Bone marrow aspirate smear:
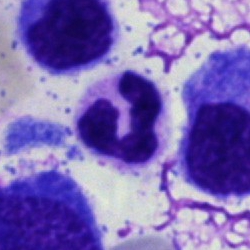Q: What cell is this?
A: It is a neutrophil (segmented).